Brightfield microscopy, 40× oil immersion. Bone marrow aspirate smear: 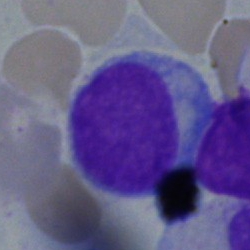
Cell = lymphocyte.